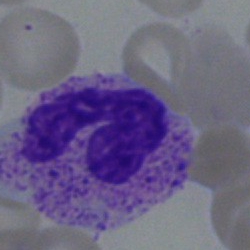Q: Which cell type is shown here?
A: Neutrophil (band).